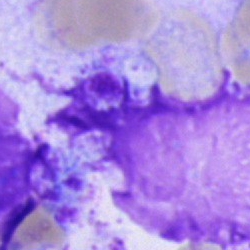

Q: What is shown here?
A: An artefact.